Bone marrow aspirate smear: 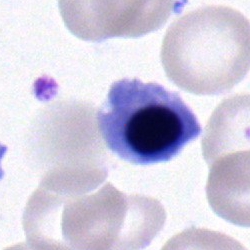

Morphology consistent with a nucleated red cell.